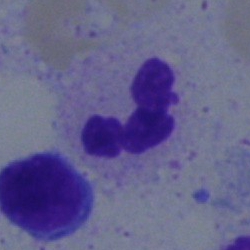Q: What is shown here?
A: A neutrophil (segmented).